Bone marrow aspirate smear:
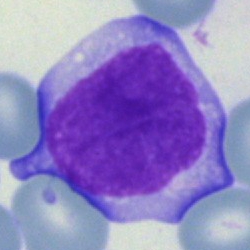

{"cell_type": "immature lymphocyte", "lineage": "lymphoid"}